Bone marrow aspirate smear: 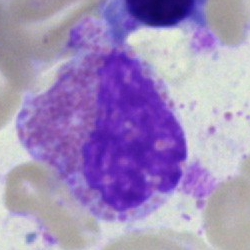

Q: What type of cell is this?
A: An eosinophilic granulocyte.